Bone marrow smear:
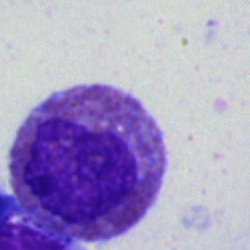 This is an eosinophil.